250×250 · cell of interest centered in the field · bone marrow aspirate smear.
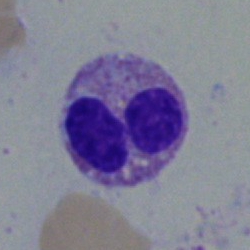 Cell — polymorphonuclear neutrophil.